Brightfield, 40× oil-immersion objective. Bone marrow aspirate smear. May-Grünwald-Giemsa/Pappenheim stain — 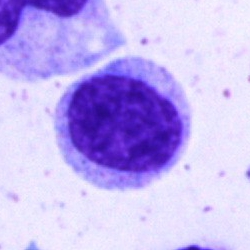Q: What cell is this?
A: This is a lymphocyte.